250×250 px · May-Grünwald-Giemsa stain · bone marrow aspirate smear: 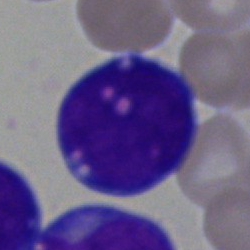
The morphological class is blast.